Bone marrow smear
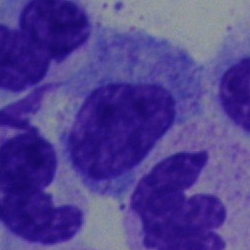The cell is myelocyte.